Bone marrow smear — 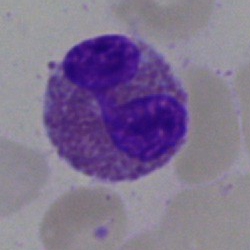 Morphological class = eosinophilic granulocyte.